Bone marrow smear. Image size 250×250: 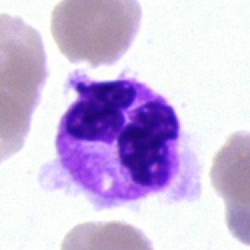
Polymorphonuclear neutrophil.